Peripheral blood film; Romanowsky-type stain; 100× oil immersion:
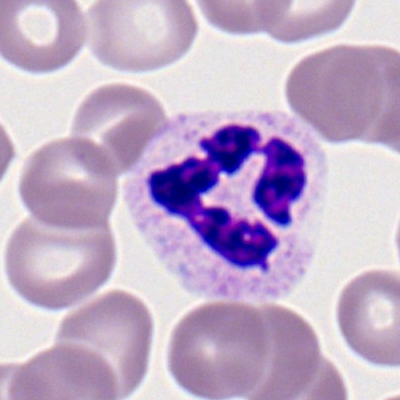 Q: What type of cell is this?
A: This is a segmented neutrophil.